Peripheral blood film · 100× oil immersion
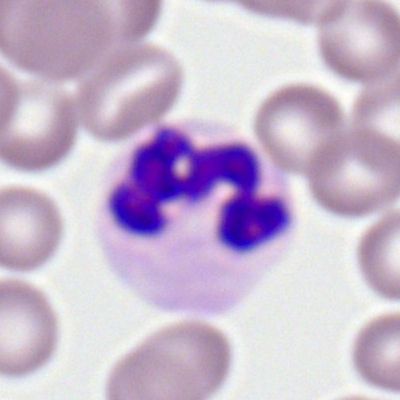

Showing a neutrophil (segmented).